Bone marrow smear.
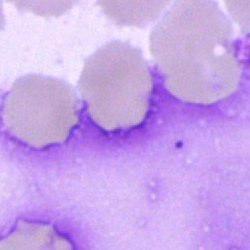 Cell type: artifact.